MGG-stained; bone marrow smear:
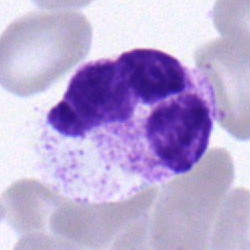The cell shown is a neutrophil (segmented).